250 by 250 pixels. Bone marrow aspirate smear
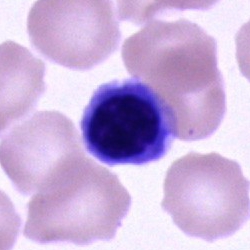

This is an unidentifiable cell.